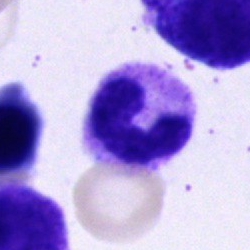

A band neutrophil on a bone marrow smear.